Bone marrow smear:
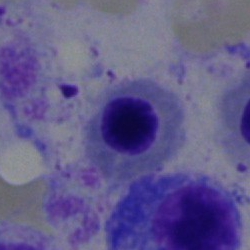

Specimen: bone marrow smear.
Cell: nucleated red blood cell.